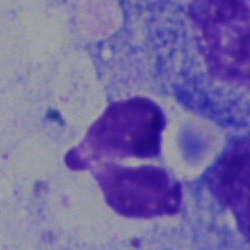

Morphological class: neutrophil (segmented).